Bone marrow aspirate smear. 40× objective, oil immersion:
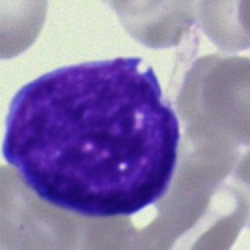Morphological class — blast.